Bone marrow aspirate smear: 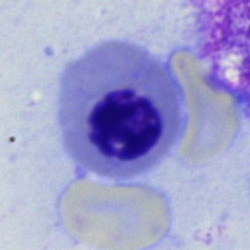
Nucleated red blood cell.